Bone marrow smear — 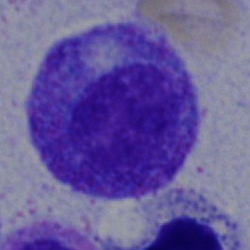 Q: What is the morphological classification of this cell?
A: This is a myelocyte.